Bone marrow smear. Single-cell crop: 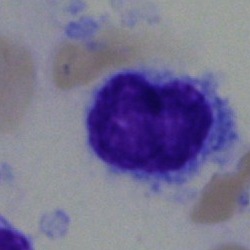
Q: What type of cell is this?
A: Hairy cell.